May-Grünwald-Giemsa/Pappenheim stain; bone marrow smear:
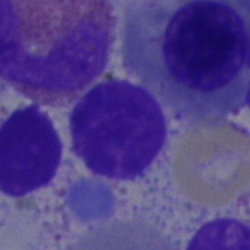 This is a lymphocyte.